Bone marrow smear: 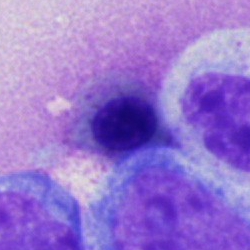Cell: erythroblast.